250 by 250 pixels; bone marrow smear; brightfield, 40× oil-immersion objective
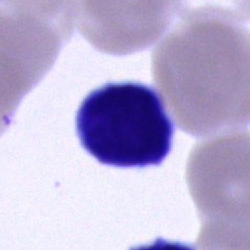 Specimen: bone marrow aspirate smear.
Cell: lymphocyte.
Lineage: lymphoid.